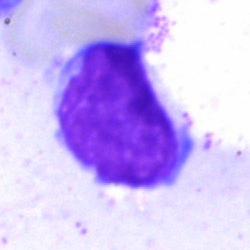

Classification: lymphocyte.